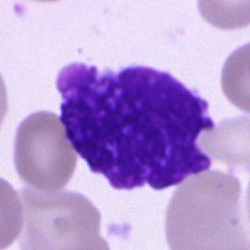Specimen: bone marrow aspirate smear.
Cell: artifact.